Cell of interest centered in the field · bone marrow aspirate smear:
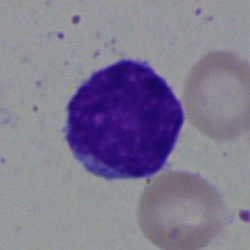

The cell shown is a lymphocyte.